Bone marrow smear · single-cell crop
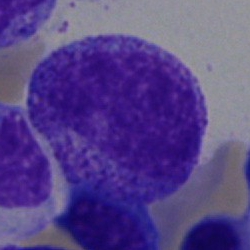 A myelocyte.